Bone marrow aspirate smear: 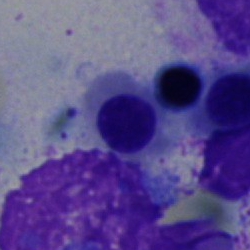Classification: normoblast.